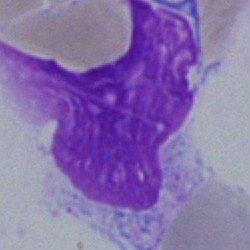
Q: What is shown here?
A: It is an artifact.